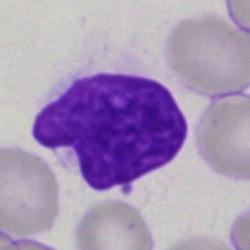

Q: What is shown here?
A: Artifact.